Pappenheim-stained; bone marrow smear; 250 by 250 pixels.
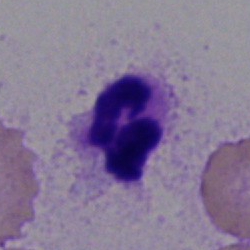 Specimen: bone marrow smear.
Classification: polymorphonuclear neutrophil.
Lineage: myeloid.